Field centered on one cell; bone marrow smear.
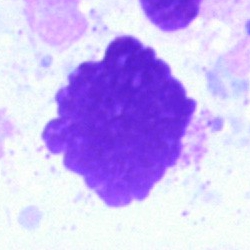
The cell shown is an artifact.